Bone marrow smear:
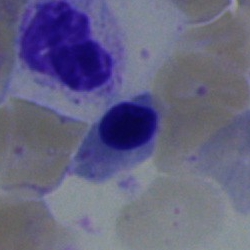Specimen: bone marrow aspirate smear.
Morphological class: nucleated red cell.